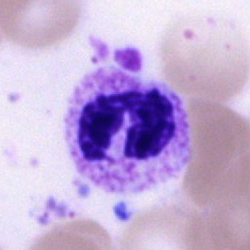
Morphology consistent with a polymorphonuclear neutrophil.